Bone marrow aspirate smear · Pappenheim-stained.
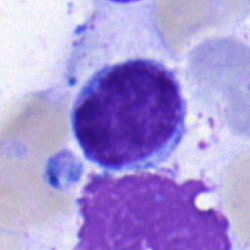Morphology — lymphocyte.